Bone marrow smear · brightfield, 40× oil-immersion objective: 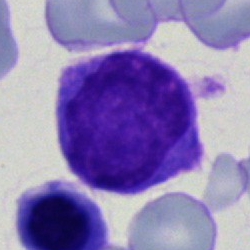
Specimen: bone marrow aspirate smear.
Classification: blast.